40× oil immersion. May-Grünwald-Giemsa stain. Bone marrow smear — 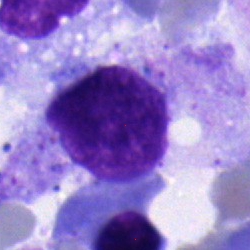
Specimen: bone marrow aspirate smear.
Morphological class: lymphocyte.